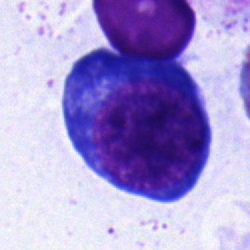This is a proerythroblast.